Bone marrow aspirate smear · single-cell crop — 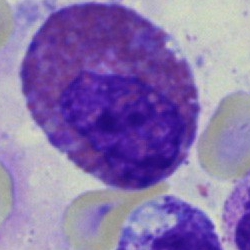
Specimen: bone marrow aspirate smear.
Morphological class: eosinophil.
Lineage: myeloid.